Bone marrow aspirate smear
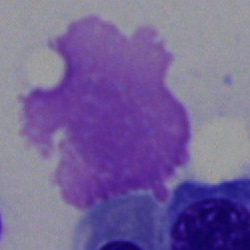

Artifact.